250×250 px. Bone marrow aspirate smear. Cropped around one cell.
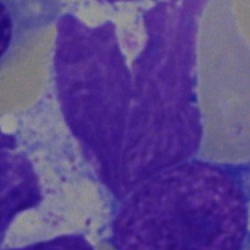Q: What is shown here?
A: An artefact.